Bone marrow smear · single-cell crop · 250×250 px: 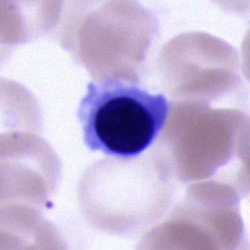

Morphology consistent with a nucleated red blood cell.